Peripheral blood smear; imaged on a CellaVision DM96 analyser:
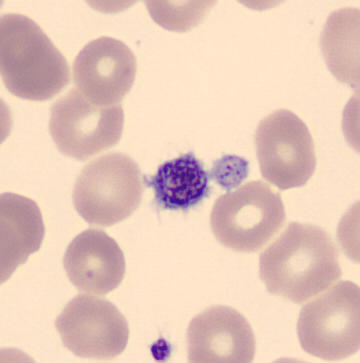

Specimen: peripheral blood smear.
Classification: platelet.